Bone marrow smear · single-cell crop.
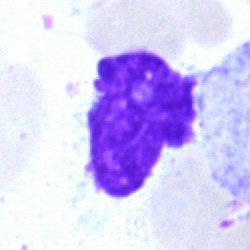 The cell type is artifact.